Bone marrow aspirate smear.
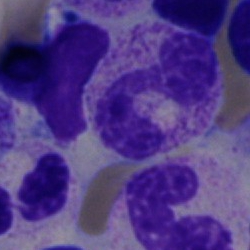

Cell type = polymorphonuclear neutrophil.